Bone marrow smear — 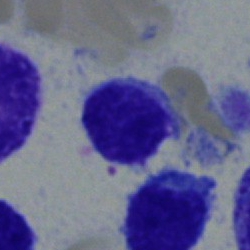
The cell type is lymphocyte.